Bone marrow smear · 40× objective, oil immersion.
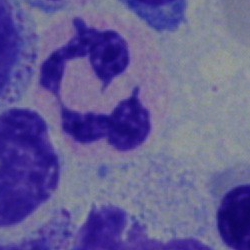Morphology — segmented neutrophil.